250×250 · bone marrow smear · 40× oil immersion:
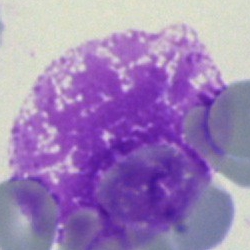 Q: What is shown here?
A: An artifact.